Bone marrow aspirate smear · MGG-stained: 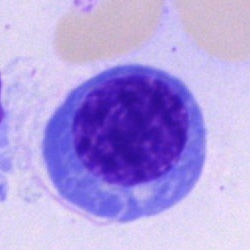

Cell — erythroblast.